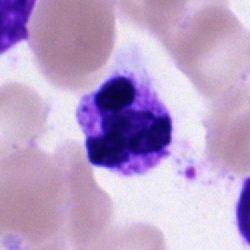

Classification = neutrophil (segmented).